Peripheral blood film: 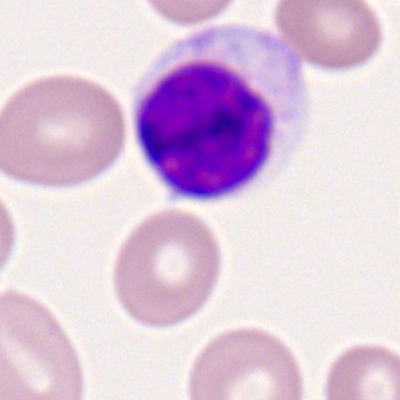
The cell shown is a typical lymphocyte.